Bone marrow aspirate smear:
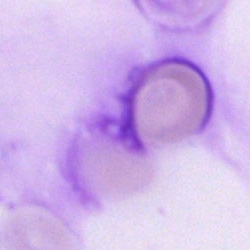

The cell shown is an artifact.